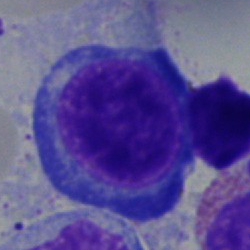 Single-cell crop from a bone marrow smear: pronormoblast.